Bone marrow smear · single-cell crop.
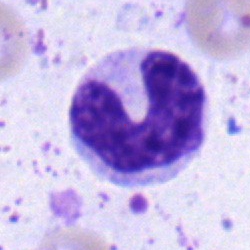

Cell type — band neutrophil.